Bone marrow aspirate smear
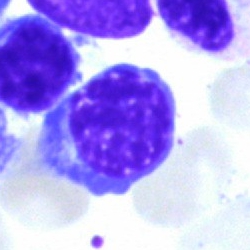

Classification = erythroblast.